Bone marrow aspirate smear: 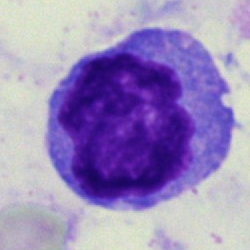 Showing a monocyte.